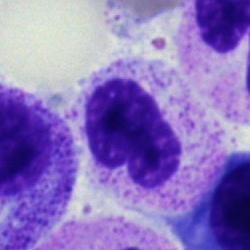The cell shown is a neutrophil (band).